Bone marrow aspirate smear.
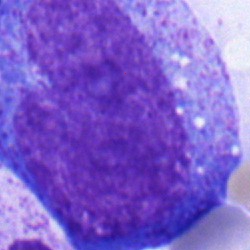 Classification — progranulocyte.